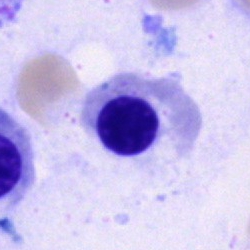 The cell type is erythroblast.